Bone marrow smear · cell of interest centered in the field.
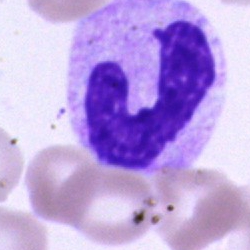 Impression → band neutrophil.